Cropped around one cell. Bone marrow aspirate smear. May-Grünwald-Giemsa/Pappenheim stain.
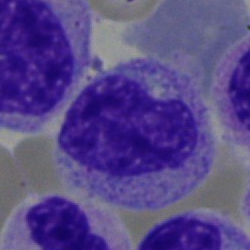

Specimen: bone marrow aspirate smear.
Cell: metamyelocyte.
Lineage: myeloid.